Bone marrow aspirate smear · brightfield, 40× oil-immersion objective · MGG-stained:
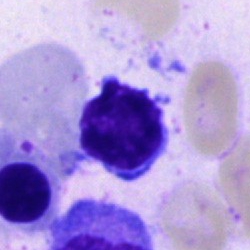
Specimen: bone marrow smear.
Classification: lymphocyte.
Lineage: lymphoid.